Peripheral blood film
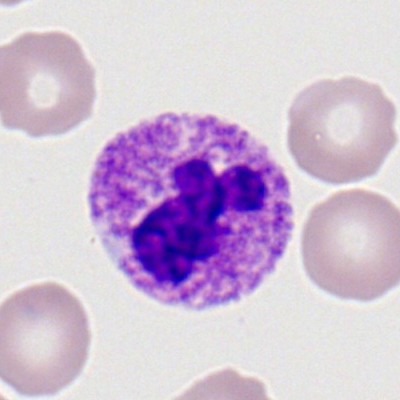 Cell type — neutrophil (segmented).